Bone marrow aspirate smear
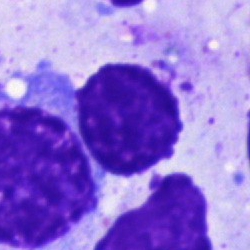Morphology — artefact.